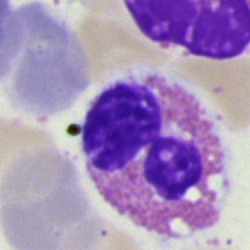Classification = eosinophilic granulocyte.